Bone marrow smear
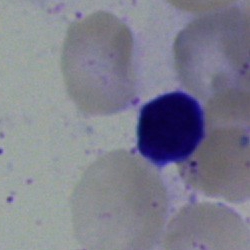 Lymphocyte.